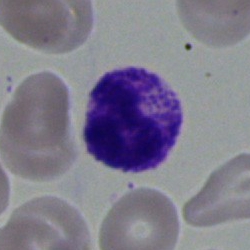
Impression — polymorphonuclear neutrophil.